Bone marrow aspirate smear. 40× objective, oil immersion: 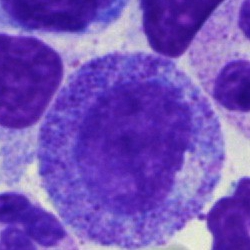
Q: What is shown here?
A: This is a progranulocyte.